Peripheral blood film. Romanowsky-stained — 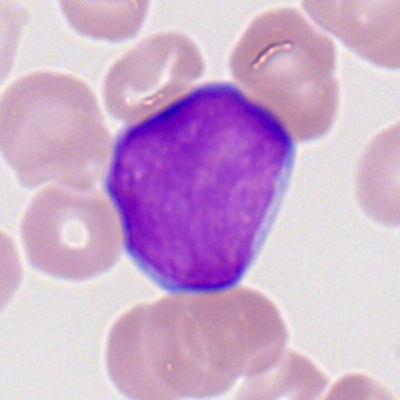Morphology consistent with a myeloblast.